Cell of interest centered in the field; bone marrow smear: 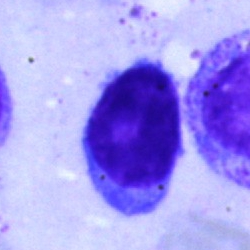
Specimen: bone marrow aspirate smear.
Cell: lymphocyte.
Lineage: lymphoid.